Peripheral blood film:
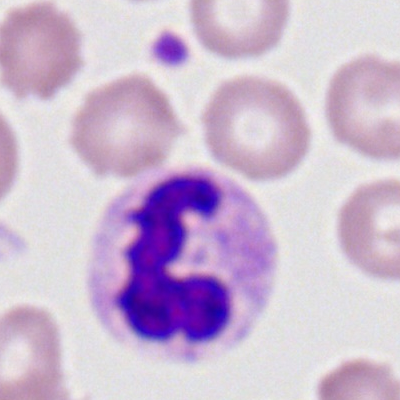
The classification is polymorphonuclear neutrophil.